Peripheral blood smear: 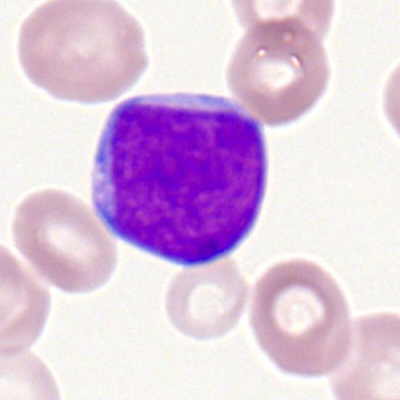

The cell type is myeloid blast.